Bone marrow aspirate smear
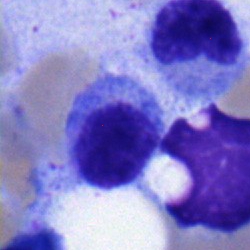

The cell shown is a lymphocyte.